Peripheral blood smear — 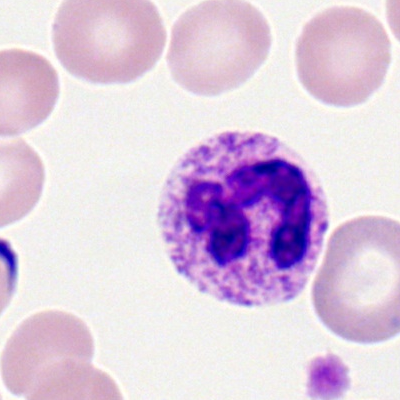Impression — segmented neutrophil.